Brightfield, 100× oil-immersion objective · peripheral blood film
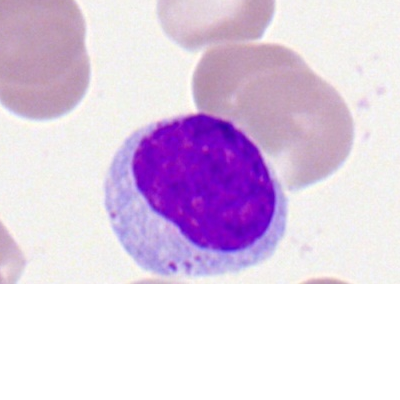Q: Which cell type is shown here?
A: Typical lymphocyte.